Bone marrow aspirate smear. 40× oil immersion. Single-cell crop.
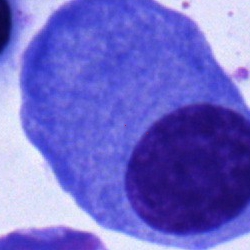 Q: What is the morphological classification of this cell?
A: Plasmacyte.